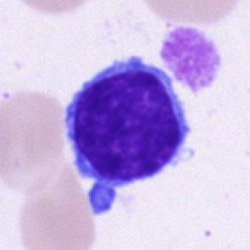
Q: What is the morphological classification of this cell?
A: This is a lymphocyte.